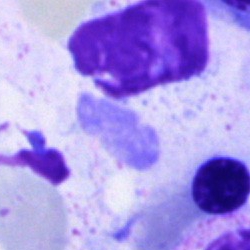Q: What is shown here?
A: It is an artifact.